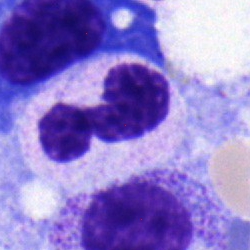
Impression — segmented neutrophil.